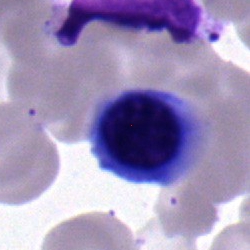
Q: Which cell type is shown here?
A: This is an erythroblast.